Brightfield microscopy, 40× oil immersion · bone marrow smear
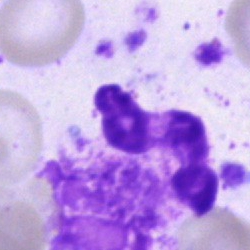Specimen: bone marrow aspirate smear.
Morphological class: artifact.